Bone marrow aspirate smear. May-Grünwald-Giemsa/Pappenheim stain — 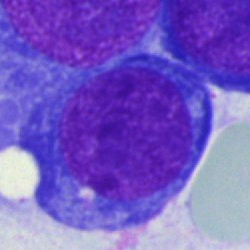
Q: What is the morphological classification of this cell?
A: A nucleated red cell.